Peripheral blood smear
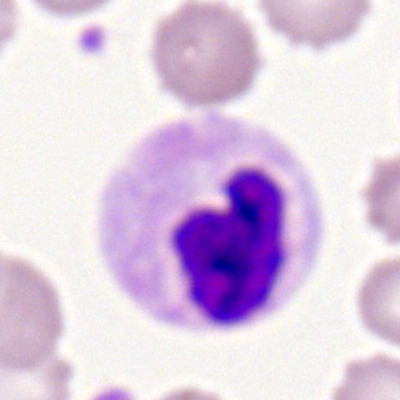

Q: What type of cell is this?
A: It is a neutrophil (segmented).